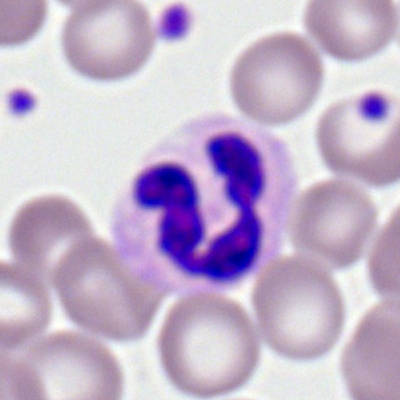 Single-cell crop from a peripheral blood smear: polymorphonuclear neutrophil.